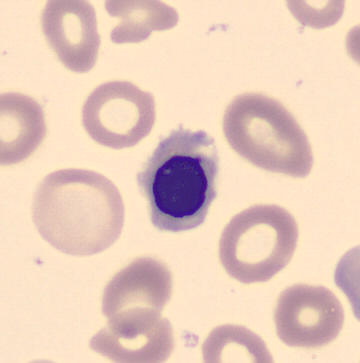

Erythroblast.

Image: Peripheral blood smear.